Image size 250×250. Bone marrow smear:
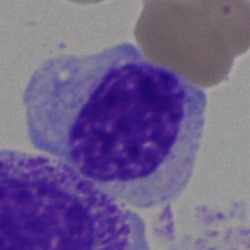The morphological class is nucleated red blood cell.